Cropped around one cell; bone marrow smear; 250×250: 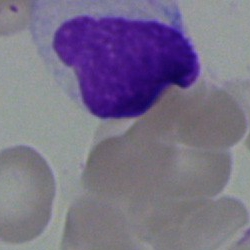
Cell at the center identified as an artifact.